Bone marrow aspirate smear. Field centered on one cell. Brightfield, 40× oil-immersion objective: 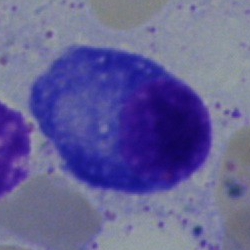

Q: What is shown here?
A: It is a plasmacyte.